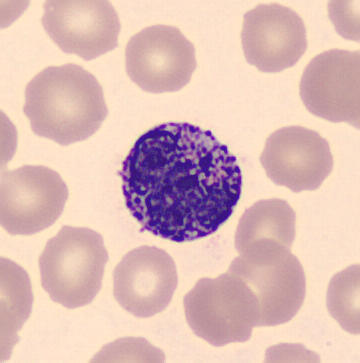 Cell type: basophil.

Peripheral blood film.